Bone marrow smear; brightfield, 40× oil-immersion objective
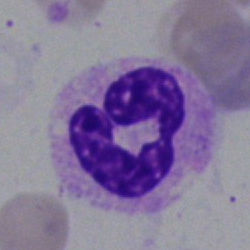

Morphology → polymorphonuclear neutrophil.